Bone marrow aspirate smear: 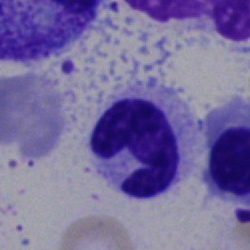
Q: What cell is this?
A: Segmented neutrophil.